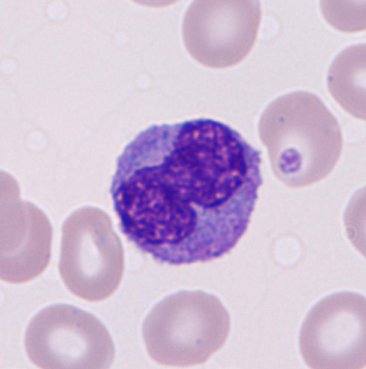
Classification = monocyte.
MGG-stained; peripheral blood smear.